Bone marrow smear
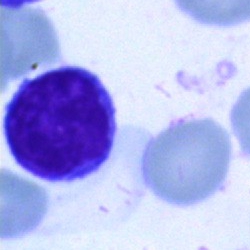 The classification is lymphocyte.